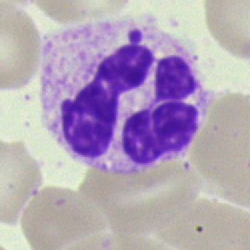 Q: Which cell type is shown here?
A: It is a polymorphonuclear neutrophil.